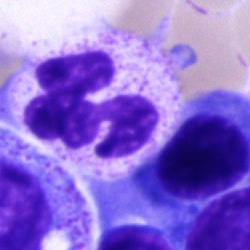

Specimen: bone marrow smear.
Morphological class: polymorphonuclear neutrophil.